Peripheral blood smear. Romanowsky stain:
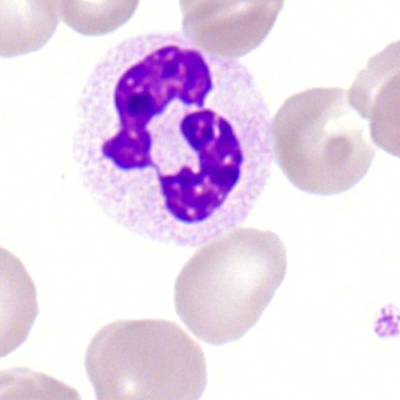

Morphological class — polymorphonuclear neutrophil.